Bone marrow aspirate smear · cropped around one cell: 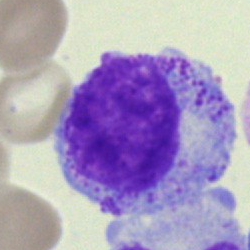
This is a myelocyte.